Bone marrow aspirate smear. Brightfield microscopy, 40× oil immersion. 250 by 250 pixels — 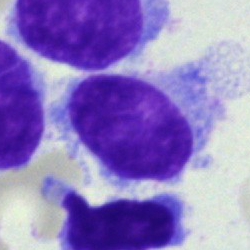Specimen: bone marrow smear.
Classification: hairy cell.